Bone marrow smear · 40× objective, oil immersion
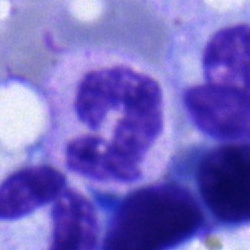

The cell type is band-form neutrophil.